Bone marrow smear.
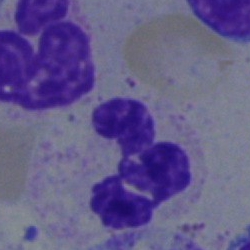

The cell shown is a polymorphonuclear neutrophil.